Field centered on one cell. Bone marrow aspirate smear.
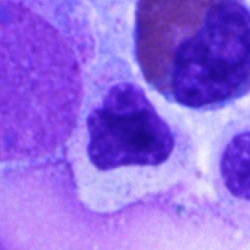

Cell type = artefact.